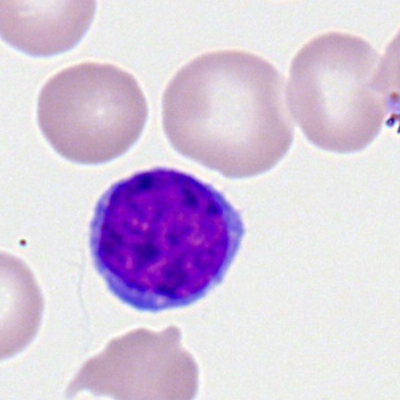 Morphology — lymphocyte.